Bone marrow smear · 250 by 250 pixels: 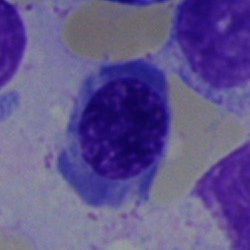Q: Identify the cell.
A: An erythroblast.